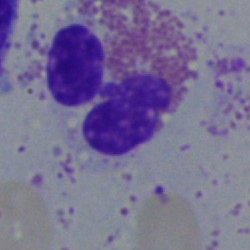The cell shown is an eosinophilic granulocyte.